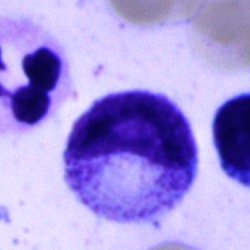 Specimen: bone marrow aspirate smear.
Cell type: progranulocyte.
Lineage: myeloid.